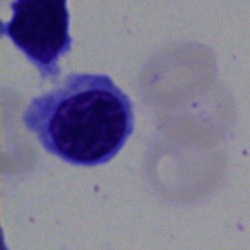 Morphological class = erythroblast.